Bone marrow aspirate smear:
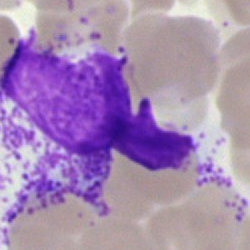Q: What is shown here?
A: An artifact.